Bone marrow smear:
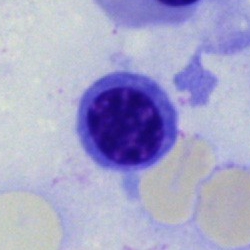
Specimen: bone marrow aspirate smear.
Cell type: erythroblast.
Lineage: erythroid.